Cell of interest centered in the field · bone marrow aspirate smear.
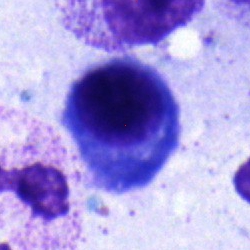

Q: Which cell type is shown here?
A: A plasmacyte.